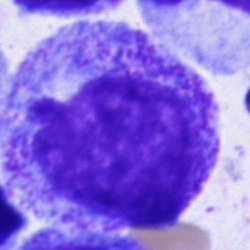
Q: Which cell type is shown here?
A: A progranulocyte.